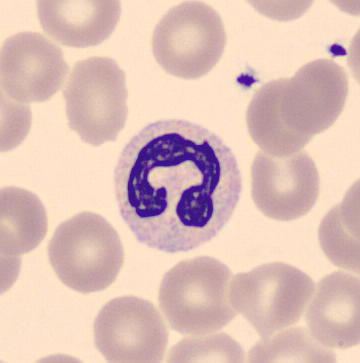Q: What is the morphological classification of this cell?
A: This is a segmented neutrophil.